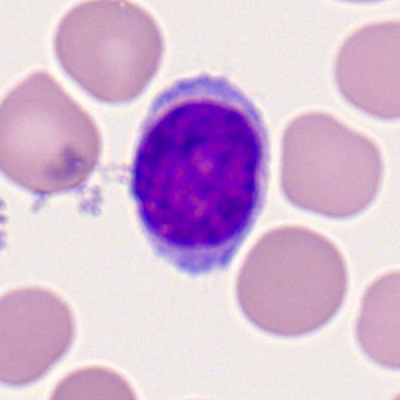{"cell_type": "typical lymphocyte"}